Bone marrow smear:
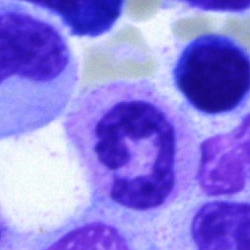
The cell shown is a neutrophil (segmented).